Bone marrow aspirate smear; field centered on one cell: 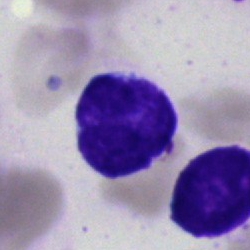

The cell shown is a lymphocyte.